Bone marrow smear · cropped around one cell.
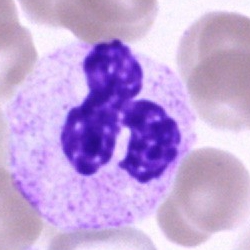 This is a segmented neutrophil.